Pappenheim-stained · bone marrow aspirate smear.
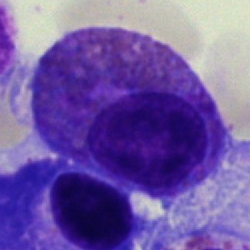
An eosinophil.